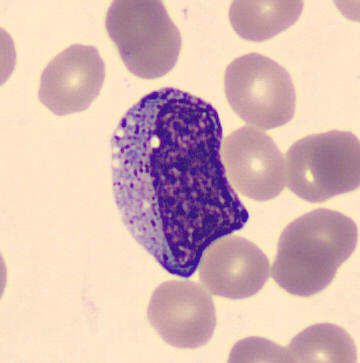
Specimen: peripheral blood smear.
Cell type: progranulocyte.